Bone marrow smear. May-Grünwald-Giemsa stain
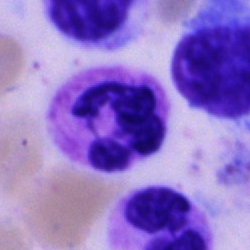Specimen: bone marrow aspirate smear.
Morphological class: neutrophil (segmented).